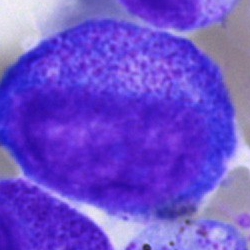
Showing a promyelocyte.